Romanowsky-stained. Peripheral blood smear:
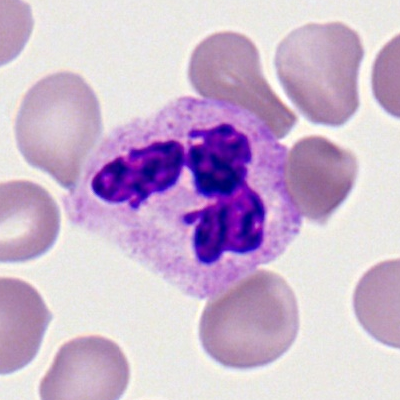

Q: What is the morphological classification of this cell?
A: Polymorphonuclear neutrophil.